40× oil immersion · bone marrow smear:
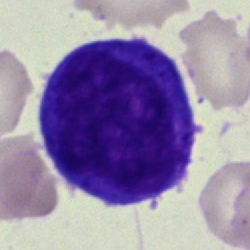 This is a monocyte.